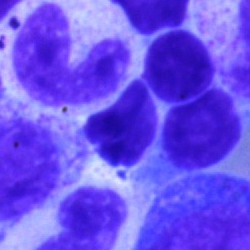

Morphological class = band neutrophil.